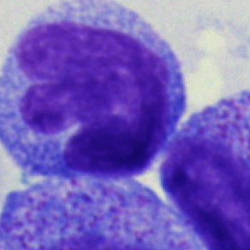Morphology — monocyte.